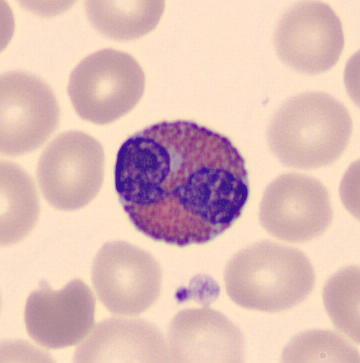 Morphological class = eosinophil.
May Grünwald-Giemsa stain; automated cell imaging (CellaVision DM96); peripheral blood smear.